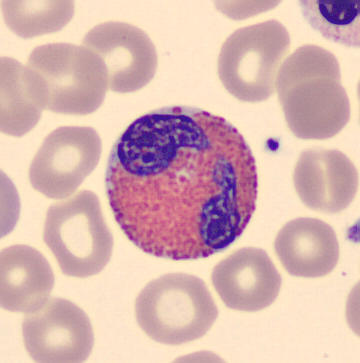An eosinophilic granulocyte.
Peripheral blood smear.